Bone marrow smear
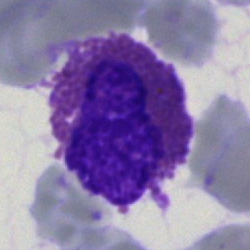Classification — eosinophil.